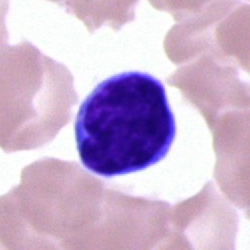

Showing a lymphocyte.